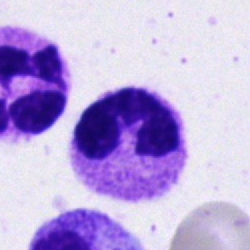

Classification: polymorphonuclear neutrophil.